Bone marrow smear: 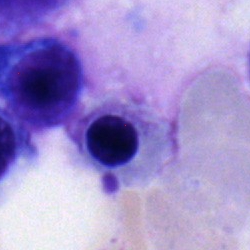
Q: What type of cell is this?
A: This is a nucleated red cell.